Bone marrow smear · 40× objective, oil immersion · Pappenheim-stained — 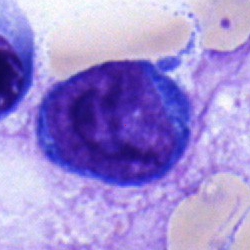Morphology consistent with a pronormoblast.